May-Grünwald-Giemsa stain · bone marrow aspirate smear.
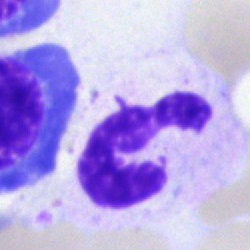Segmented neutrophil.